Bone marrow smear.
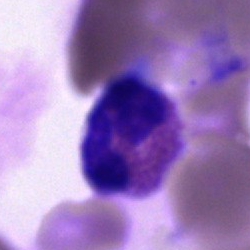Cell at the center identified as an eosinophil.